Bone marrow smear; 250 by 250 pixels; May-Grünwald-Giemsa/Pappenheim stain
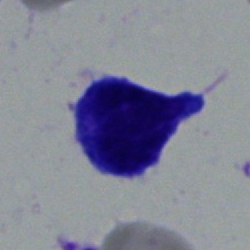
The cell shown is a lymphocyte.